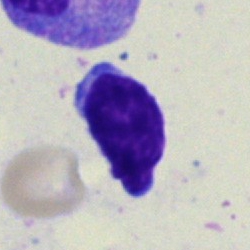

Morphological class — lymphocyte.